Bone marrow smear.
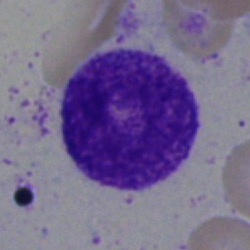
Cell type — myelocyte.